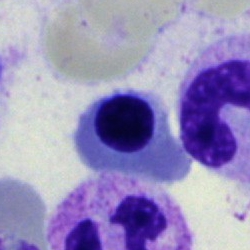
Q: Which cell type is shown here?
A: Nucleated red cell.